Brightfield microscopy, 40× oil immersion. Bone marrow aspirate smear. May-Grünwald-Giemsa/Pappenheim stain: 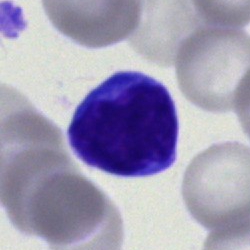
Cell type — blast.